250 by 250 pixels. Bone marrow aspirate smear. Field centered on one cell
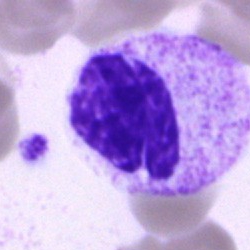

Morphology consistent with a neutrophil (segmented).